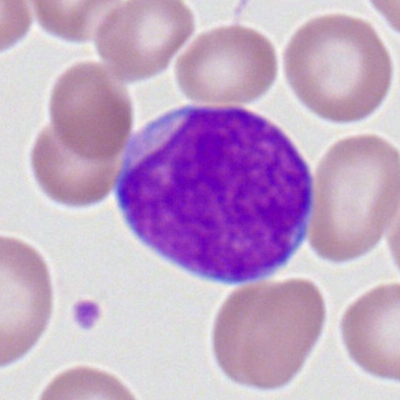

Cell type = myeloid blast.